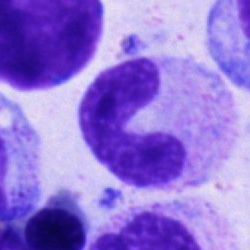
Morphological class = stab cell.